Bone marrow smear. May-Grünwald-Giemsa/Pappenheim stain. Single-cell crop
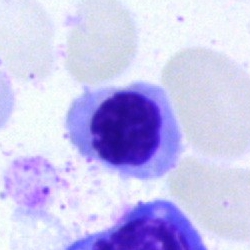The cell is nucleated red cell.